Bone marrow smear.
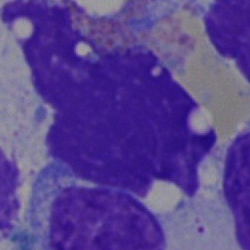

The cell shown is an artefact.